Bone marrow smear; cell of interest centered in the field; 40× oil immersion
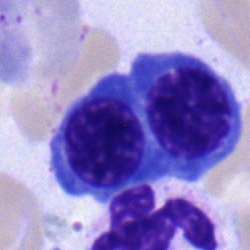The cell shown is an erythroblast.